250×250; bone marrow smear; brightfield microscopy, 40× oil immersion:
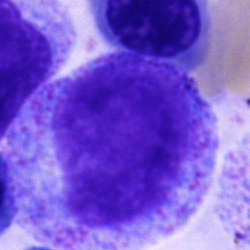

Morphological class = progranulocyte.